Bone marrow smear — 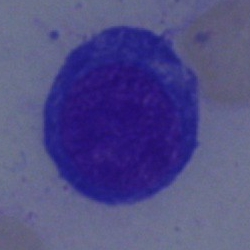Specimen: bone marrow smear.
Cell type: proerythroblast.